Bone marrow aspirate smear
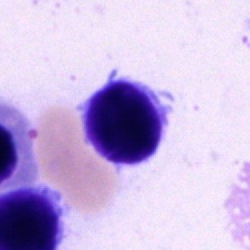

The classification is lymphocyte.